Single-cell crop; 40× objective, oil immersion; bone marrow smear — 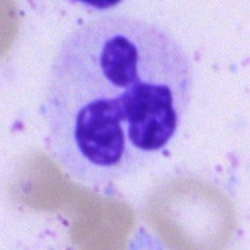Cell type: neutrophil (segmented).